250×250 px. 40× objective, oil immersion. Bone marrow aspirate smear: 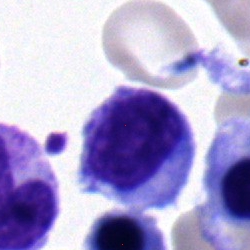 Morphology — lymphocyte.